Bone marrow aspirate smear: 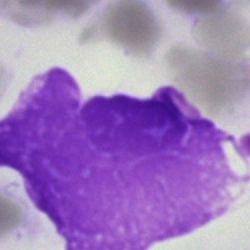The classification is artifact.